Bone marrow aspirate smear.
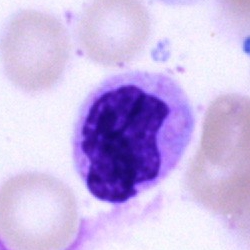Specimen: bone marrow aspirate smear.
Cell: polymorphonuclear neutrophil.
Lineage: myeloid.